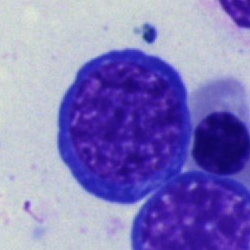
Impression — normoblast.